250 by 250 pixels · bone marrow smear — 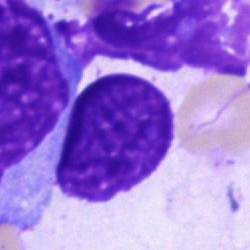 Morphology — unidentifiable cell.